Bone marrow smear.
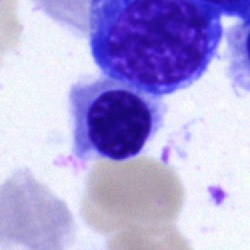Specimen: bone marrow aspirate smear.
Cell: nucleated red cell.